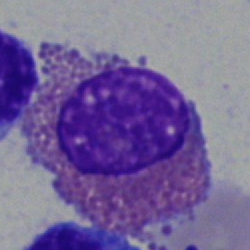Morphology — eosinophil.